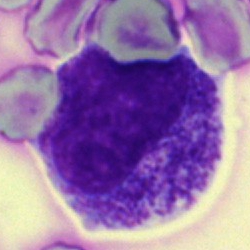This is a progranulocyte.